Bone marrow smear: 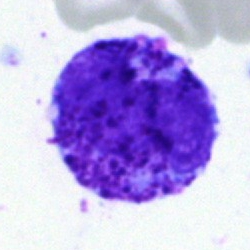 Showing a basophil.